Bone marrow smear; 250×250
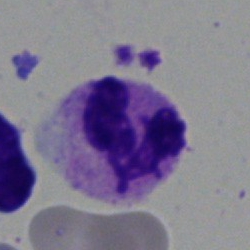Cell — segmented neutrophil.